May-Grünwald-Giemsa/Pappenheim stain. Bone marrow aspirate smear.
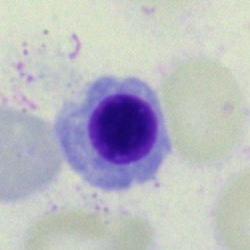

The classification is erythroblast.